Bone marrow aspirate smear
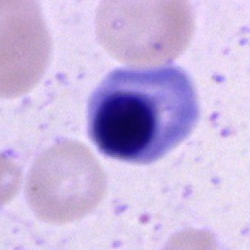

Cell — nucleated red blood cell.